Bone marrow aspirate smear · single-cell crop:
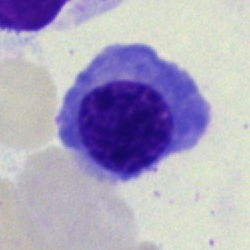 This is a nucleated red cell.